MGG-stained. Image size 250×250. Bone marrow aspirate smear
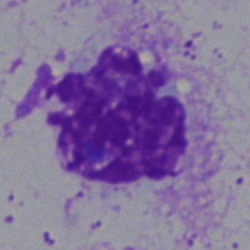

The cell shown is an artifact.